Bone marrow aspirate smear — 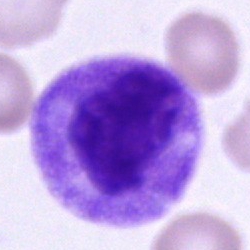

Impression → myelocyte.